Bone marrow smear
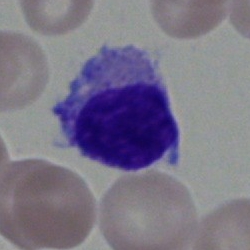Cell: lymphocyte.